Bone marrow smear; brightfield microscopy, 40× oil immersion; single-cell crop: 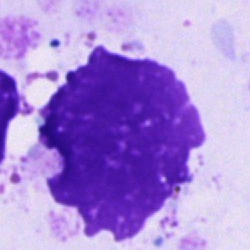 {"cell_type": "artefact"}